Peripheral blood film: 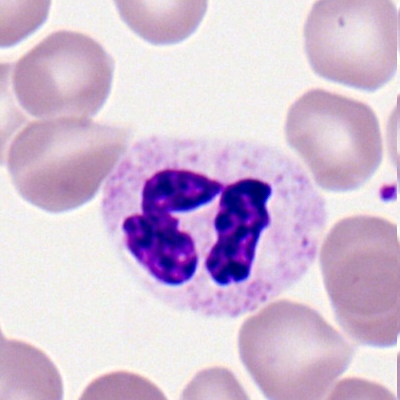 Impression — polymorphonuclear neutrophil.